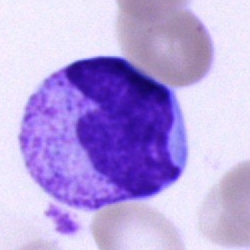Cell at the center identified as a neutrophil (band).